Bone marrow aspirate smear · brightfield microscopy, 40× oil immersion · MGG-stained
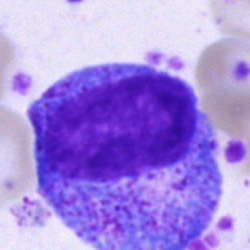Showing a promyelocyte.